Bone marrow aspirate smear
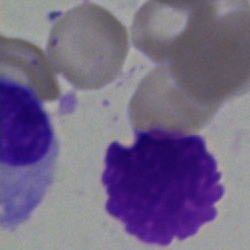

Classification = artifact.